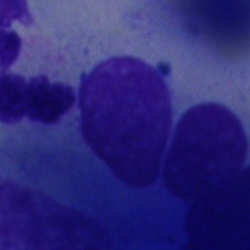 Impression — artefact.